Bone marrow smear; MGG-stained — 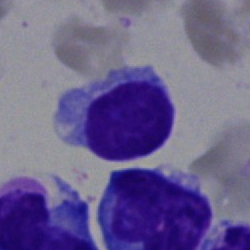

{"cell_type": "lymphocyte", "lineage": "lymphoid"}